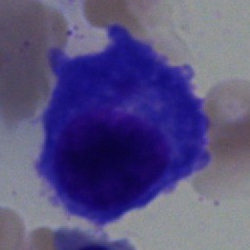Bone marrow smear showing a plasmacyte.